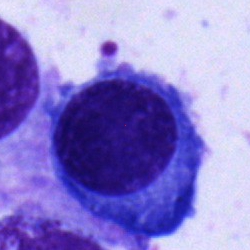The cell type is plasma cell.